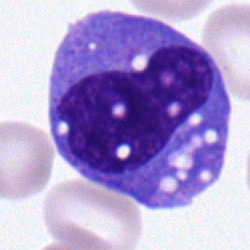 The cell is segmented neutrophil.